Bone marrow smear.
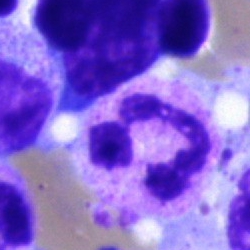Specimen: bone marrow aspirate smear.
Morphological class: polymorphonuclear neutrophil.
Lineage: myeloid.